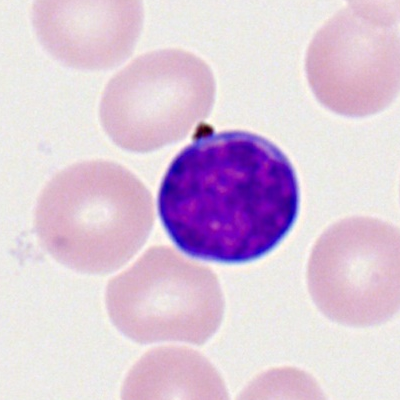Typical lymphocyte.